Bone marrow aspirate smear
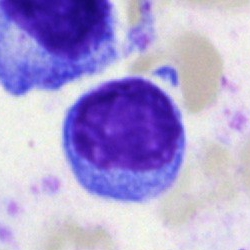Cell = lymphocyte.